Pappenheim-stained; bone marrow smear
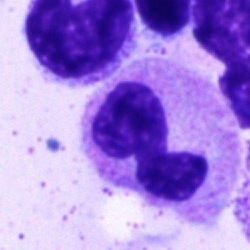 Neutrophil (band).